Bone marrow aspirate smear · May-Grünwald-Giemsa stain · field centered on one cell
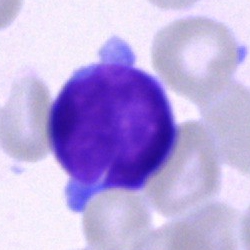

Classification = blast.